40× oil immersion · image size 250×250 · bone marrow aspirate smear:
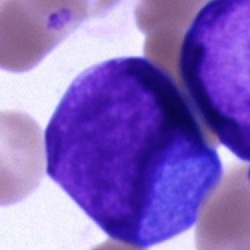 Morphology consistent with a blast.